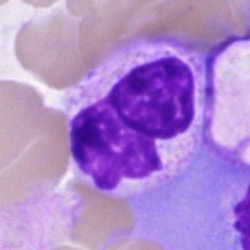

Single-cell crop from a bone marrow smear: neutrophil (segmented).